Bone marrow aspirate smear:
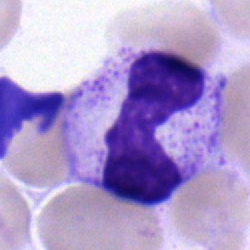 Q: What type of cell is this?
A: It is a neutrophil (segmented).